Bone marrow smear. MGG-stained:
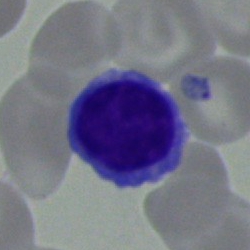

A lymphocyte.